Bone marrow smear: 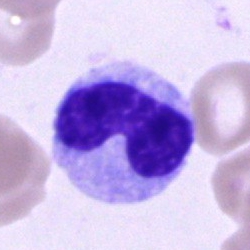
The cell shown is a neutrophil (band).